Bone marrow aspirate smear
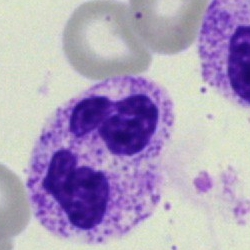

Showing a segmented neutrophil.